Bone marrow aspirate smear. 250 by 250 pixels — 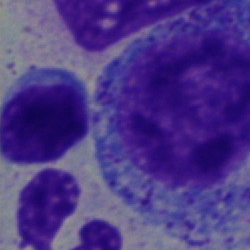

Showing a promyelocyte.